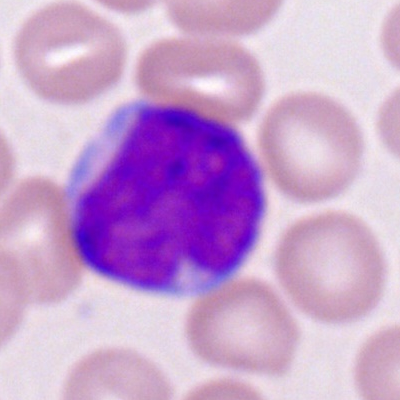

Myeloid blast.